Bone marrow aspirate smear:
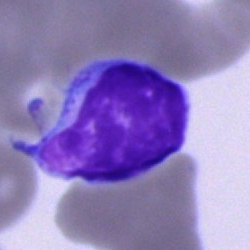
The cell shown is a lymphocyte.